Brightfield, 40× oil-immersion objective · bone marrow aspirate smear: 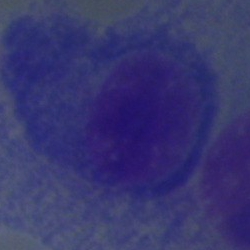

Cell type: plasma cell.